Bone marrow aspirate smear:
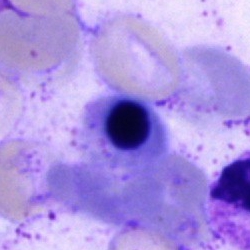

Morphology consistent with a nucleated red cell.